Cropped around one cell; bone marrow smear.
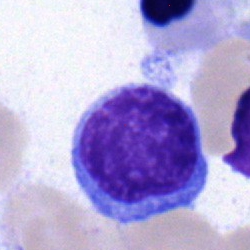

Q: Identify the cell.
A: It is a blast cell.